Bone marrow aspirate smear — 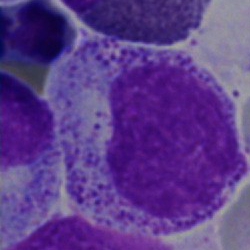

Classification — promyelocyte.